Bone marrow aspirate smear
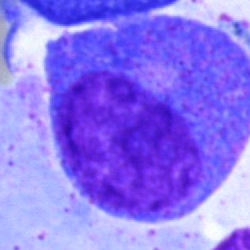
The cell is progranulocyte.